Bone marrow aspirate smear.
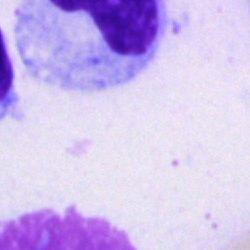Cell type — artifact.